Bone marrow smear. 250×250 px — 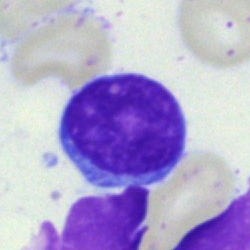Impression — lymphocyte.